M8 digital microscope (Precipoint), 100× oil immersion · single-cell crop · peripheral blood smear — 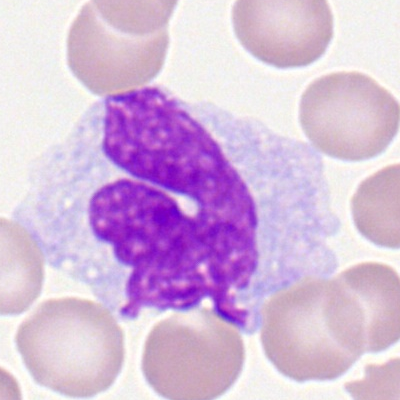
Morphology consistent with a monocyte.